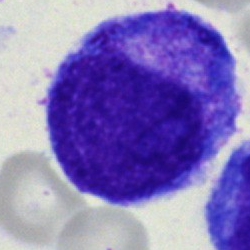 Classification: promyelocyte.